Bone marrow aspirate smear:
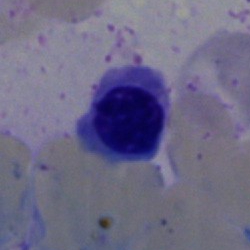Q: What is shown here?
A: This is an erythroblast.